Bone marrow aspirate smear.
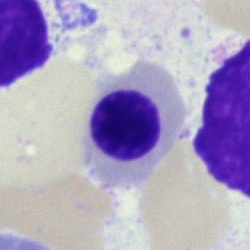
Specimen: bone marrow smear.
Cell: erythroblast.